Bone marrow smear: 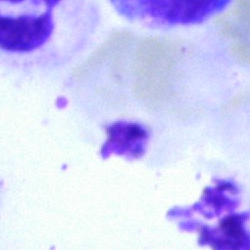
Cell type = artifact.